Bone marrow aspirate smear
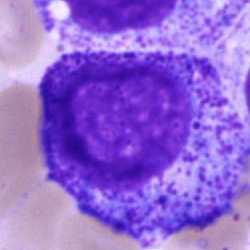{"cell_type": "progranulocyte", "lineage": "myeloid"}